Image size 400×400 · peripheral blood smear.
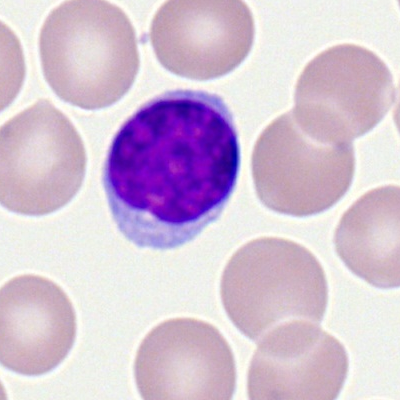Cell at the center identified as a lymphocyte.